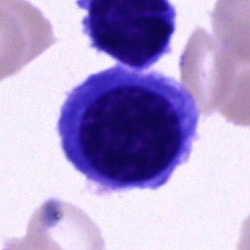 Q: What type of cell is this?
A: An erythroblast.